Bone marrow aspirate smear
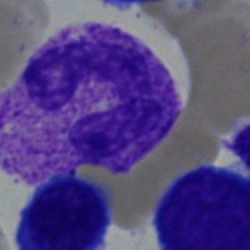 Impression → band neutrophil.